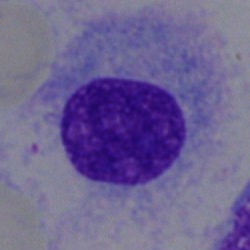
Specimen: bone marrow smear.
Cell type: plasmacyte.